Bone marrow smear. Pappenheim-stained — 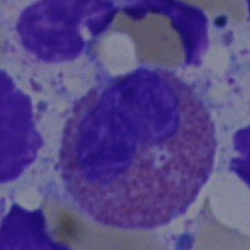 Cell type — eosinophilic granulocyte.